250×250 px; bone marrow smear:
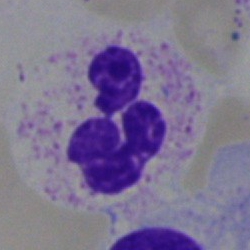 The cell shown is a polymorphonuclear neutrophil.